Brightfield microscopy, 40× oil immersion · bone marrow smear · single-cell crop: 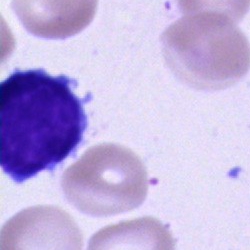 The cell shown is a lymphocyte.